Peripheral blood film — 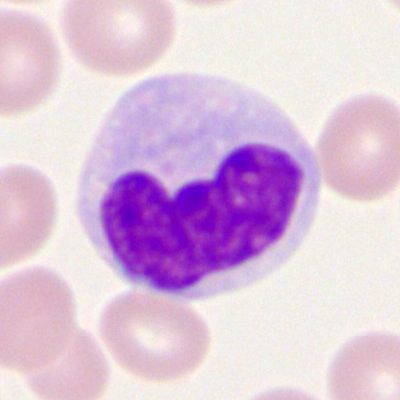

Showing a monocyte.